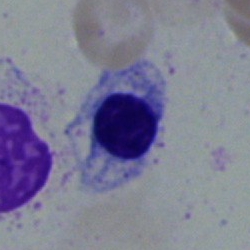Cell = nucleated red cell.